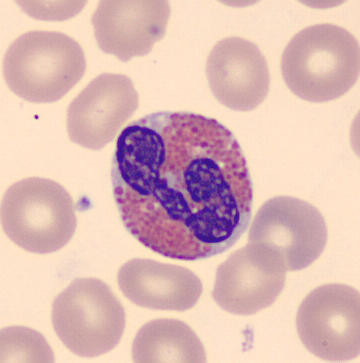
Peripheral blood smear · MGG stain.
Morphology consistent with an eosinophilic granulocyte.